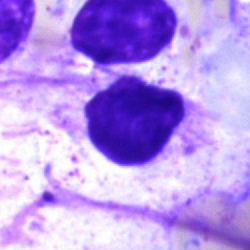
Cell at the center identified as an artifact.